Bone marrow smear; 250×250 — 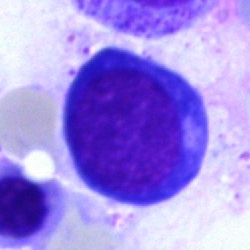
This is a pronormoblast.